Image size 250×250; May-Grünwald-Giemsa stain; bone marrow smear
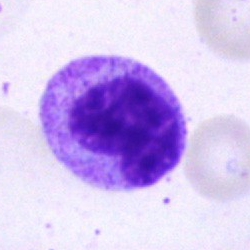 Q: What type of cell is this?
A: This is a metamyelocyte.